Peripheral blood film. Single-cell crop. Romanowsky-type stain
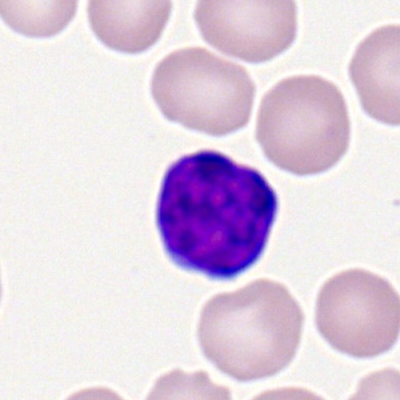{"cell_type": "lymphocyte", "lineage": "lymphoid"}